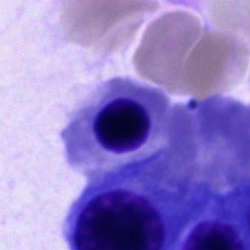Classification = normoblast.